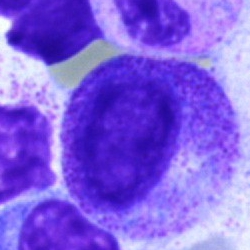 Bone marrow smear showing a myelocyte.